250×250; bone marrow smear.
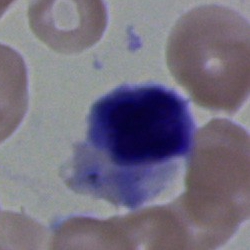

Morphology — erythroblast.